Bone marrow smear. Image size 250×250: 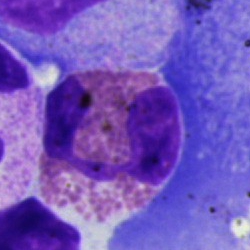
The cell shown is an eosinophil.